Bone marrow smear; 250×250.
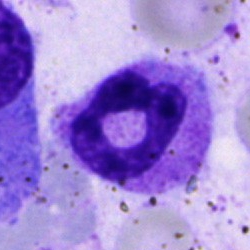

The morphological class is band neutrophil.